Bone marrow aspirate smear.
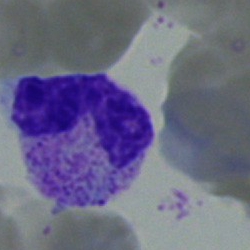The morphological class is band neutrophil.